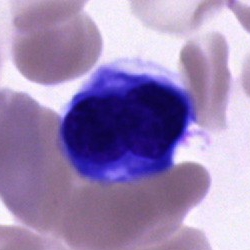An unidentifiable cell on a bone marrow smear.